Bone marrow smear. Image size 250×250. Pappenheim-stained.
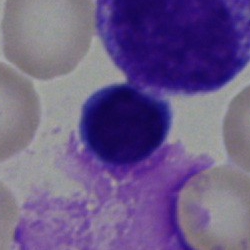
Cell type — lymphocyte.